Bone marrow aspirate smear. May-Grünwald-Giemsa/Pappenheim stain. Single-cell crop:
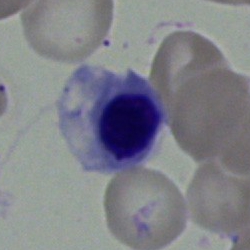Q: What is the morphological classification of this cell?
A: This is a nucleated red cell.